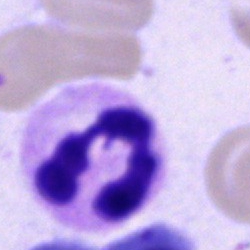

A polymorphonuclear neutrophil on a bone marrow smear.